Peripheral blood film. MGG stain. 360×363 px: 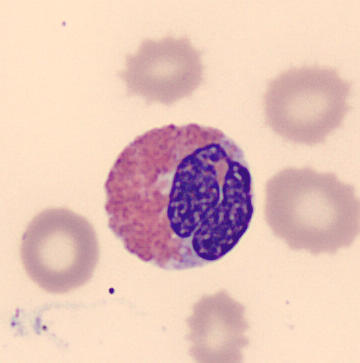

Cell type: eosinophil.